Bone marrow aspirate smear
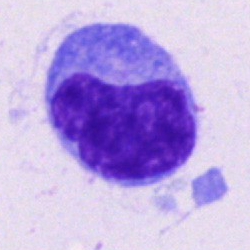Specimen: bone marrow smear.
Morphological class: plasma cell.
Lineage: lymphoid.